40× oil immersion; 250×250; bone marrow smear: 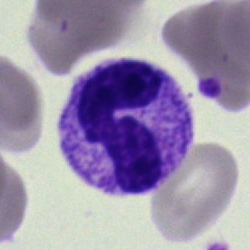
Showing a segmented neutrophil.